Bone marrow aspirate smear.
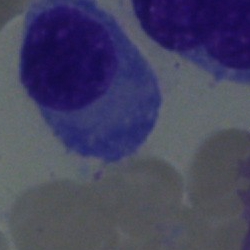

A plasmacyte.